Cropped around one cell. 250×250. Bone marrow aspirate smear.
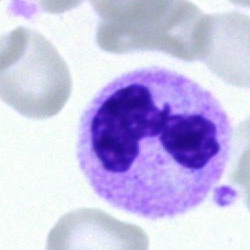

Specimen: bone marrow aspirate smear.
Cell: neutrophil (segmented).
Lineage: myeloid.